Brightfield microscopy, 40× oil immersion · bone marrow smear · field centered on one cell: 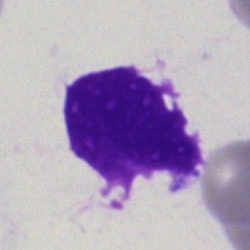The morphological class is artifact.